Field centered on one cell. Bone marrow aspirate smear — 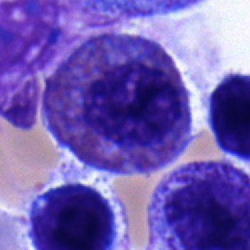Q: Identify the cell.
A: Lymphocyte.